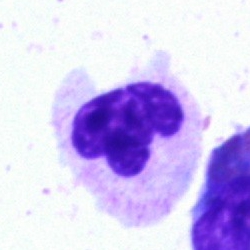

Bone marrow aspirate smear, cell at the center — segmented neutrophil.